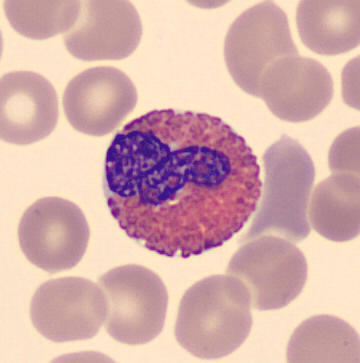 Classification: eosinophilic granulocyte.

Preparation: Peripheral blood smear. Image size 360×363. Cropped around one cell.